Bone marrow smear — 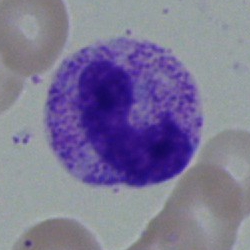 Q: What cell is this?
A: This is a neutrophil (band).